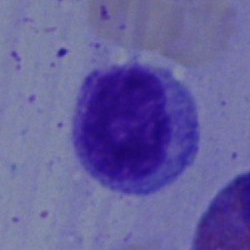
{"cell_type": "myelocyte"}